Bone marrow aspirate smear
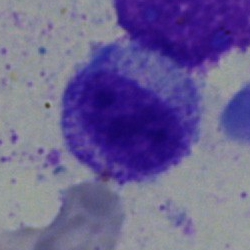

Myelocyte.